Bone marrow smear — 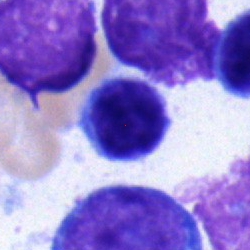

The cell shown is a lymphocyte.